Bone marrow aspirate smear. Pappenheim-stained. 250×250 px.
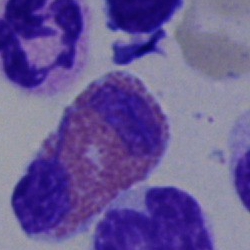 Q: What is the morphological classification of this cell?
A: This is an eosinophilic granulocyte.